Bone marrow smear.
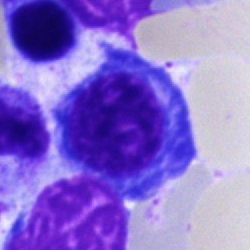 Q: Identify the cell.
A: Nucleated red cell.